Bone marrow smear:
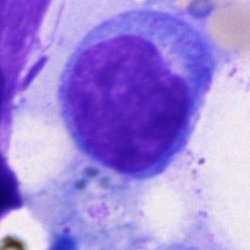 This is a blast cell.